Bone marrow smear:
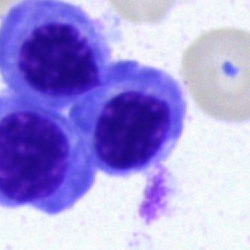
Q: What is shown here?
A: This is a nucleated red cell.